Bone marrow smear.
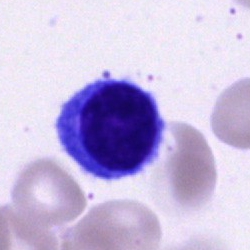The morphological class is lymphocyte.